Bone marrow aspirate smear. Brightfield microscopy, 40× oil immersion. Cell of interest centered in the field: 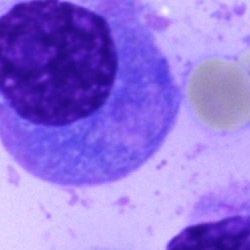

Q: What type of cell is this?
A: It is a plasmacyte.